Bone marrow smear · 250 by 250 pixels: 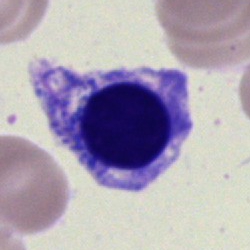
Cell = erythroblast.